Bone marrow smear. Brightfield, 40× oil-immersion objective:
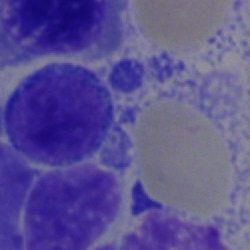 Specimen: bone marrow smear.
Cell type: lymphocyte.